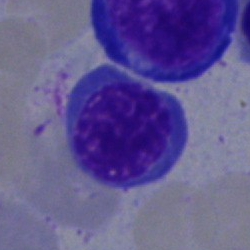 This is a nucleated red blood cell.